Bone marrow aspirate smear — 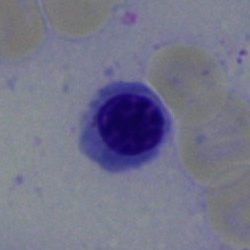The morphological class is nucleated red blood cell.